250 by 250 pixels; bone marrow smear.
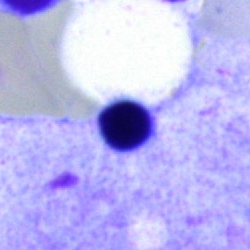 An artifact.